Bone marrow aspirate smear: 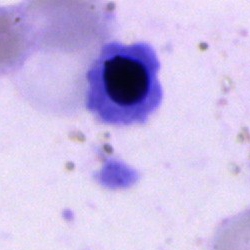
Q: What type of cell is this?
A: An erythroblast.